Bone marrow aspirate smear
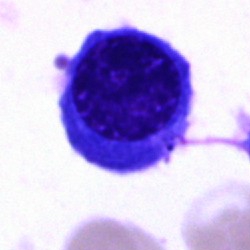 Impression — nucleated red blood cell.